Peripheral blood film; brightfield, 100× oil-immersion objective
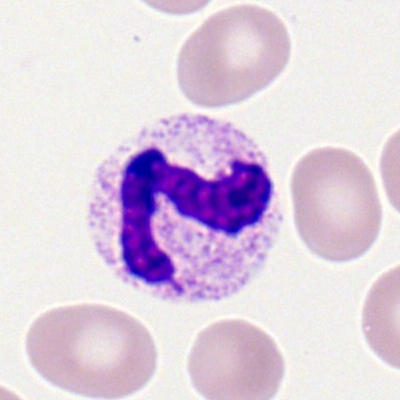
Cell = segmented neutrophil.